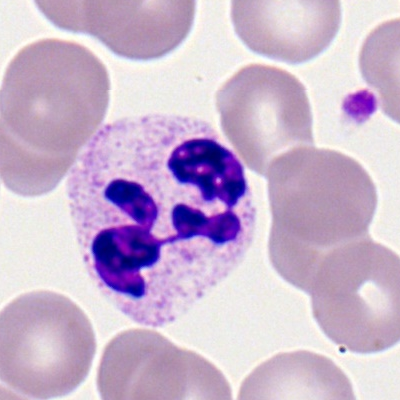

{"cell_type": "neutrophil (segmented)"}